Peripheral blood film.
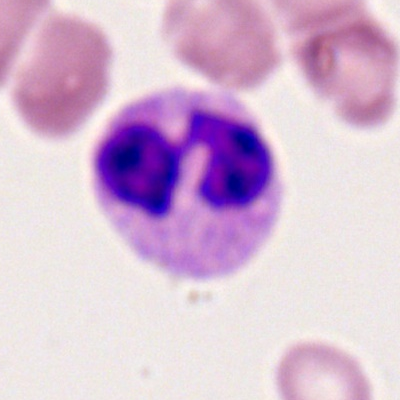 Specimen: peripheral blood film.
Cell: polymorphonuclear neutrophil.
Lineage: myeloid.